Cropped around one cell. Bone marrow aspirate smear.
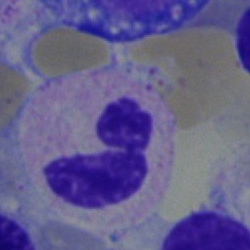Segmented neutrophil.